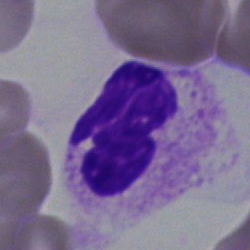Morphology consistent with a neutrophil (segmented).